Bone marrow aspirate smear.
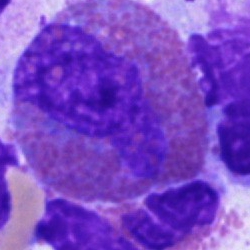
Cell = eosinophil.